250×250; bone marrow aspirate smear — 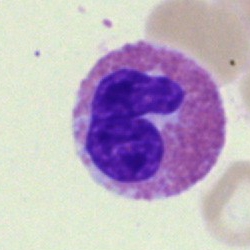 This is an eosinophil.